Bone marrow smear.
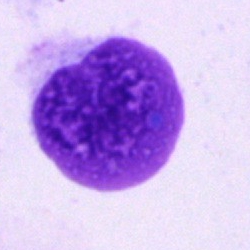

This is an artefact.